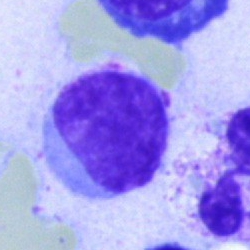

This is a lymphocyte.